Cell of interest centered in the field. Bone marrow aspirate smear: 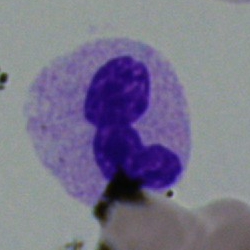
Q: What is the morphological classification of this cell?
A: It is a polymorphonuclear neutrophil.